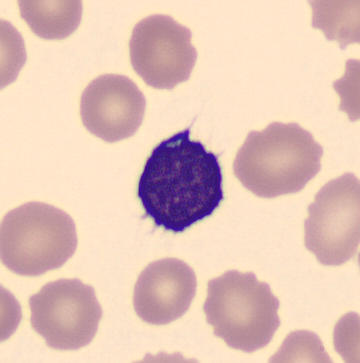 Cell at the center identified as a lymphocyte. 360 by 363 pixels · peripheral blood smear.